May-Grünwald-Giemsa/Pappenheim stain; bone marrow smear.
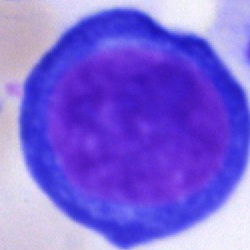
Classification — proerythroblast.